40× objective, oil immersion · cropped around one cell · bone marrow smear: 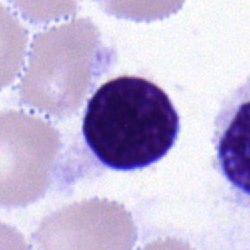
Q: Identify the cell.
A: Lymphocyte.